Bone marrow aspirate smear
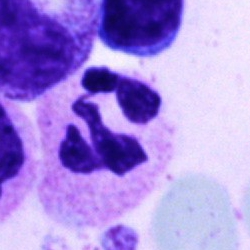 {"cell_type": "polymorphonuclear neutrophil"}